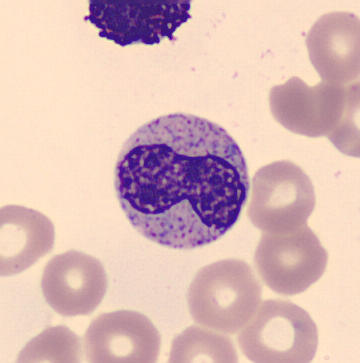 Specimen: peripheral blood film.
Cell type: metamyelocyte.
Lineage: myeloid.